Bone marrow smear.
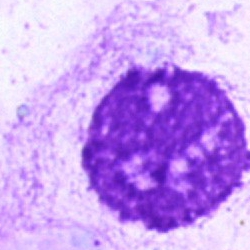{"cell_type": "artefact"}